Cell of interest centered in the field; bone marrow smear — 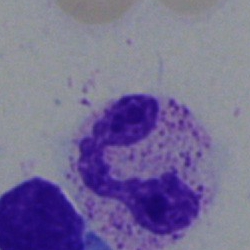 Q: What is the morphological classification of this cell?
A: Segmented neutrophil.